Field centered on one cell · 250×250 · bone marrow aspirate smear: 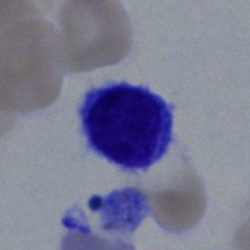 Specimen: bone marrow smear.
Classification: lymphocyte.
Lineage: lymphoid.